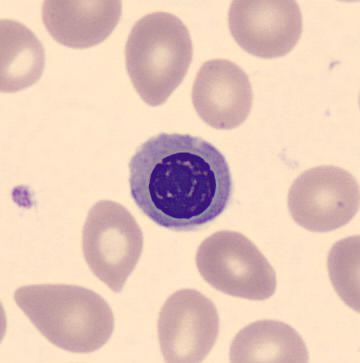 Peripheral blood film · image size 360×363. Q: What cell is this?
A: A normoblast.